Cell of interest centered in the field; bone marrow aspirate smear:
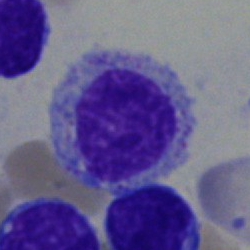 The morphological class is myelocyte.